Bone marrow smear: 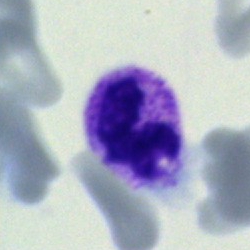

Showing a polymorphonuclear neutrophil.